Bone marrow aspirate smear · single-cell crop:
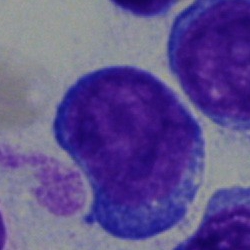

Morphology → proerythroblast.